Bone marrow smear; May-Grünwald-Giemsa stain: 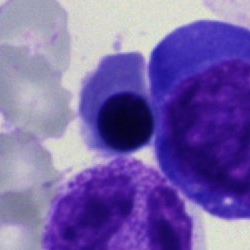Showing a nucleated red cell.